Bone marrow aspirate smear. May-Grünwald-Giemsa stain.
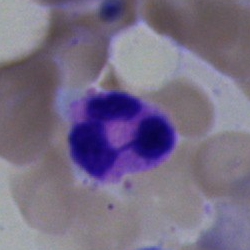Classification — polymorphonuclear neutrophil.